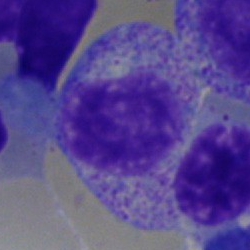Single-cell crop from a bone marrow smear: myelocyte.